Bone marrow aspirate smear
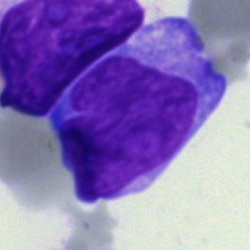

Impression — blast.